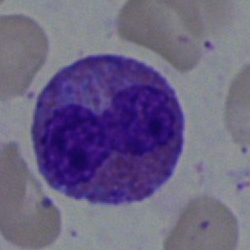
Impression → eosinophil.